Bone marrow aspirate smear: 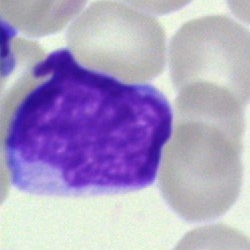Specimen: bone marrow smear.
Cell: blast.